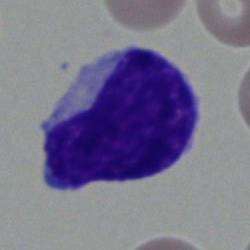 Classification: blast.